Bone marrow smear.
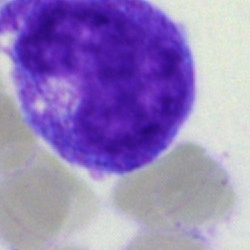
Morphological class: progranulocyte.